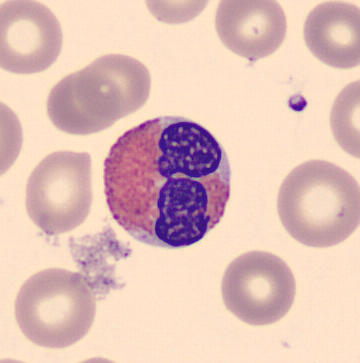

Peripheral blood film, cell at the center — eosinophilic granulocyte.